Peripheral blood smear
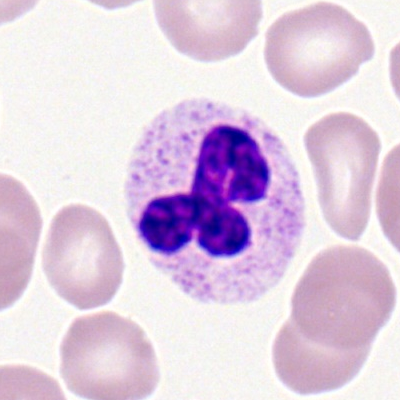Morphological class: polymorphonuclear neutrophil.